250×250 · brightfield, 40× oil-immersion objective · bone marrow smear.
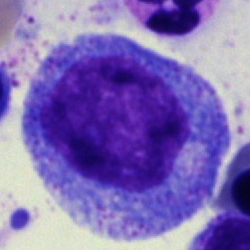 The cell is progranulocyte.